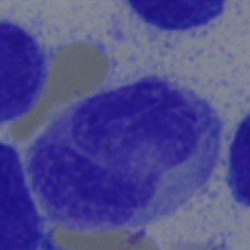Showing a monocyte.